Image size 250×250. Bone marrow aspirate smear — 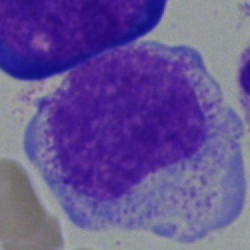Morphology — myelocyte.